Bone marrow smear:
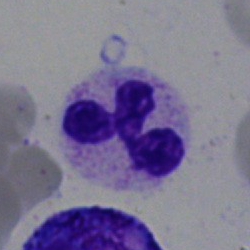 Specimen: bone marrow aspirate smear.
Morphological class: polymorphonuclear neutrophil.
Lineage: myeloid.